Pappenheim-stained. Bone marrow smear — 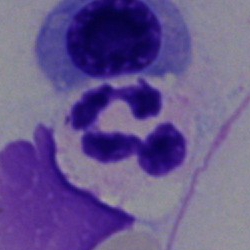Impression → neutrophil (segmented).